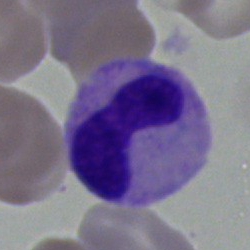 Cell type: stab cell.